Bone marrow aspirate smear: 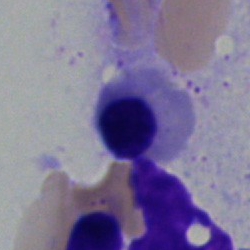Specimen: bone marrow smear.
Cell: normoblast.